Pappenheim-stained · 250 by 250 pixels · bone marrow smear — 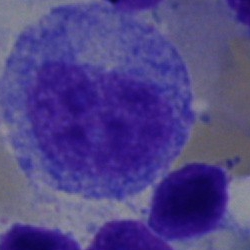 Impression — progranulocyte.